Bone marrow aspirate smear; Pappenheim-stained
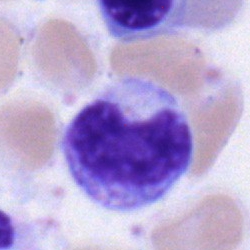The cell shown is a metamyelocyte.